Peripheral blood film · Romanowsky stain · image size 400×400:
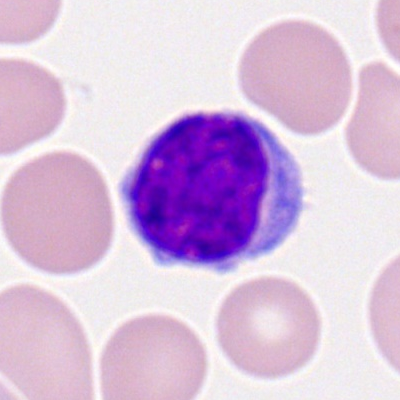

Specimen: peripheral blood film.
Cell type: typical lymphocyte.